Bone marrow aspirate smear:
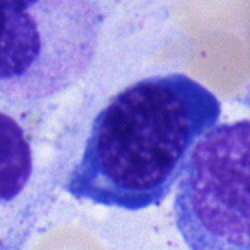Q: What is the morphological classification of this cell?
A: This is a normoblast.